Bone marrow aspirate smear
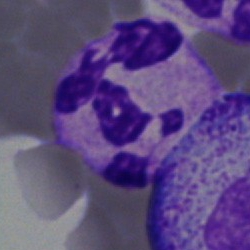
{"cell_type": "segmented neutrophil", "lineage": "myeloid"}